Bone marrow aspirate smear. May-Grünwald-Giemsa/Pappenheim stain — 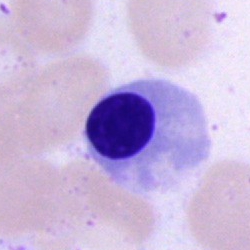
Classification = erythroblast.